MGG-stained. Bone marrow aspirate smear. 40× oil immersion: 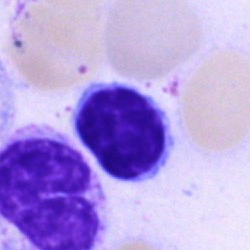
Impression → lymphocyte.